Bone marrow smear — 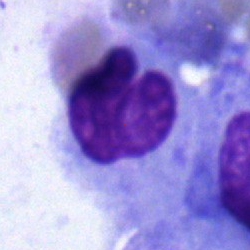 Morphological class: monocyte.